Brightfield microscopy, 40× oil immersion · bone marrow smear · cell of interest centered in the field:
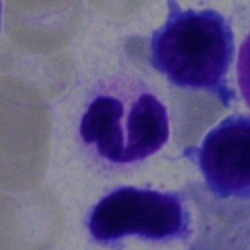Neutrophil (segmented).